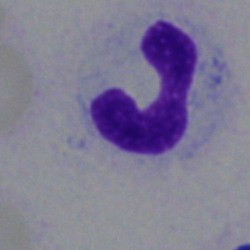

Cell at the center identified as a polymorphonuclear neutrophil.